Bone marrow aspirate smear; Pappenheim-stained — 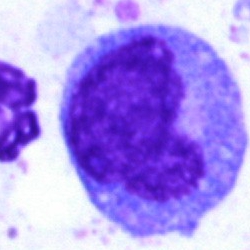

Impression → monocyte.